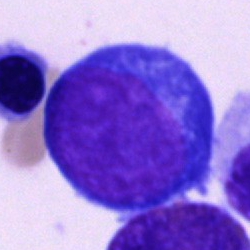 This is a pronormoblast.